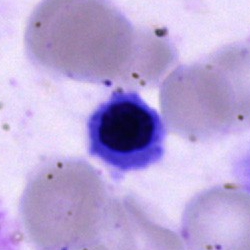Normoblast.